Pappenheim-stained; bone marrow aspirate smear — 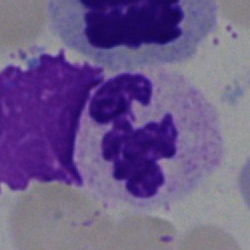 This is a segmented neutrophil.